Bone marrow smear:
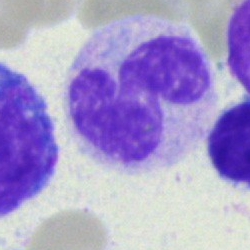Showing a monocyte.